Bone marrow aspirate smear · cropped around one cell
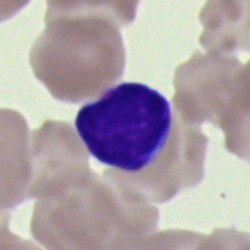

Cell type = lymphocyte.